Field centered on one cell. Bone marrow aspirate smear:
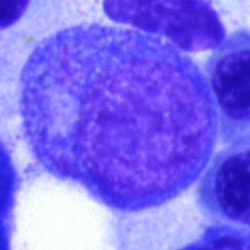 Morphology → progranulocyte.